250 by 250 pixels. Bone marrow aspirate smear. Cell of interest centered in the field
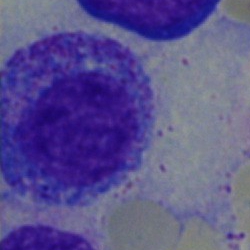 Cell type = myelocyte.